Bone marrow aspirate smear. Field centered on one cell
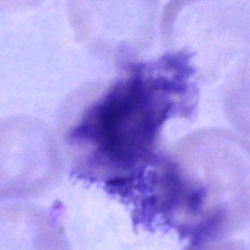
Specimen: bone marrow smear.
Morphological class: blast.